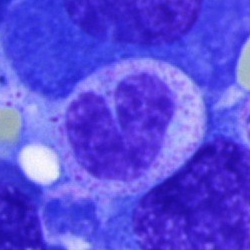 Cell type — band neutrophil.